Pappenheim-stained. Bone marrow smear.
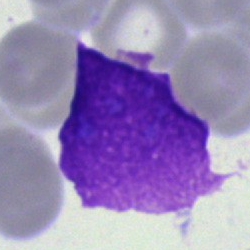
An artefact.